250×250 px · bone marrow smear: 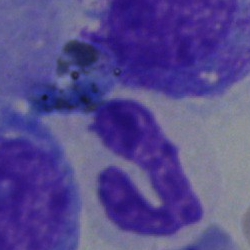 The morphological class is neutrophil (band).